Pappenheim-stained. Bone marrow smear: 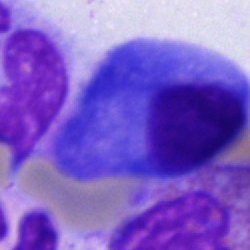 A plasmacyte.